Brightfield microscopy, 40× oil immersion; bone marrow smear — 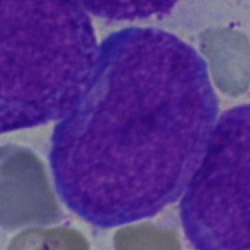
The cell shown is a promyelocyte.